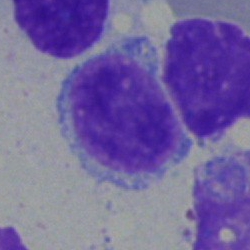Lymphocyte.